Bone marrow aspirate smear:
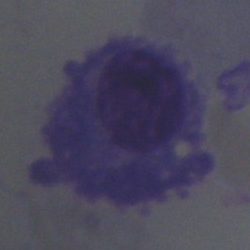
Morphological class: plasma cell.